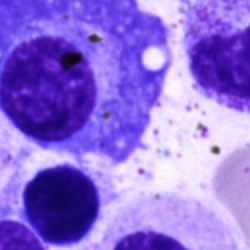 Specimen: bone marrow smear.
Cell: plasma cell.
Lineage: lymphoid.